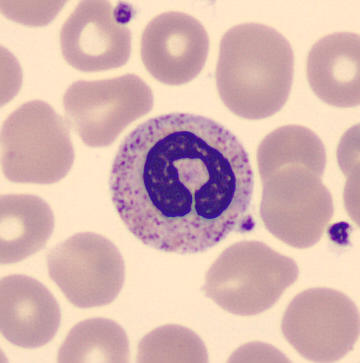

Specimen: peripheral blood film.
Cell: neutrophil (band).
Lineage: myeloid.